Bone marrow aspirate smear; May-Grünwald-Giemsa stain; single-cell crop:
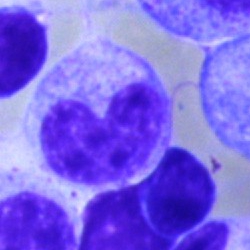 Showing a neutrophil (band).